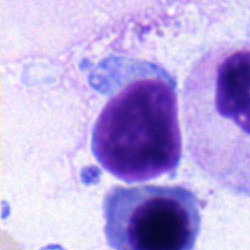 Specimen: bone marrow smear.
Classification: lymphocyte.
Lineage: lymphoid.